Bone marrow aspirate smear.
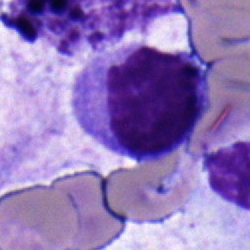 The cell is lymphocyte.